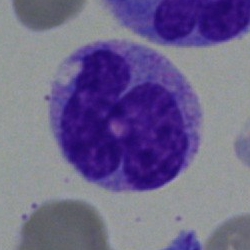

Q: What type of cell is this?
A: Monocyte.